250 by 250 pixels. Bone marrow smear. Cell of interest centered in the field — 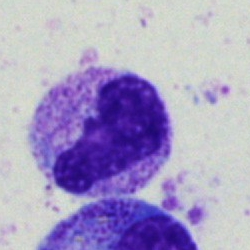
Q: Identify the cell.
A: A stab cell.